Bone marrow smear:
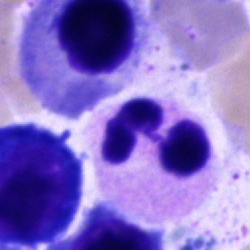
Morphology consistent with a neutrophil (segmented).